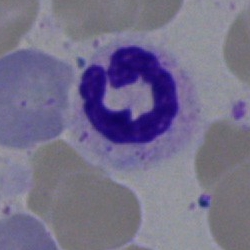A neutrophil (segmented).